Bone marrow aspirate smear: 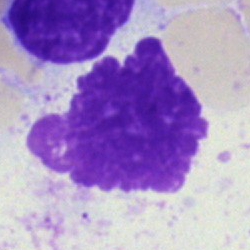

This is an artifact.